Bone marrow smear: 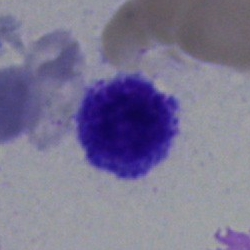

This is a lymphocyte.